Bone marrow aspirate smear
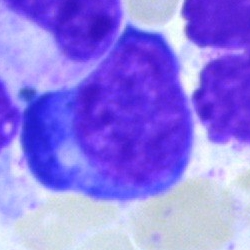Specimen: bone marrow aspirate smear.
Morphological class: proerythroblast.